Bone marrow smear:
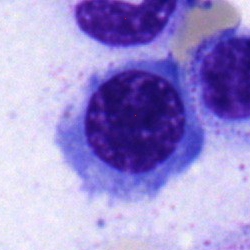Q: What is shown here?
A: This is a band-form neutrophil.